Bone marrow smear · single-cell crop · 40× objective, oil immersion: 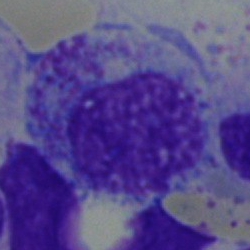Cell type — myelocyte.